Peripheral blood film — 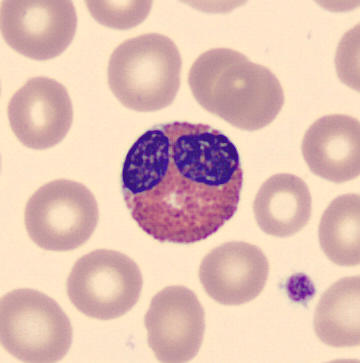

Morphological class: eosinophilic granulocyte.